Bone marrow smear; 40× oil immersion; cropped around one cell
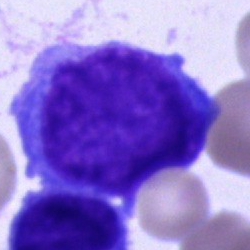 Morphology — blast.